40× oil immersion. May-Grünwald-Giemsa stain. Bone marrow aspirate smear — 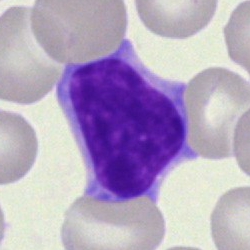A lymphocyte.